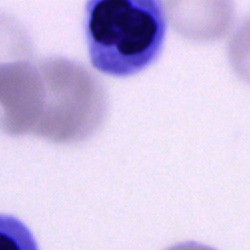A nucleated red blood cell.